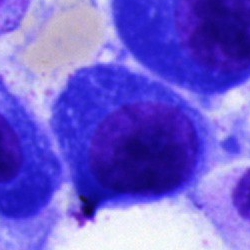 Specimen: bone marrow aspirate smear.
Cell type: plasmacyte.
Lineage: lymphoid.